Bone marrow smear; May-Grünwald-Giemsa stain
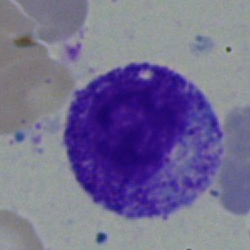Showing a myelocyte.